Bone marrow aspirate smear.
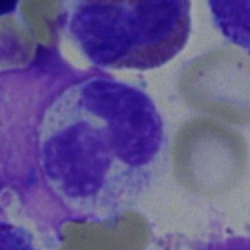{"cell_type": "neutrophil (segmented)", "lineage": "myeloid"}